Bone marrow aspirate smear. Single-cell crop.
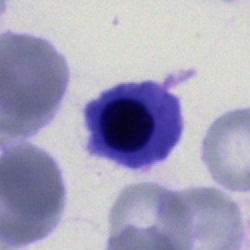

Specimen: bone marrow smear.
Morphological class: nucleated red blood cell.
Lineage: erythroid.